Bone marrow smear
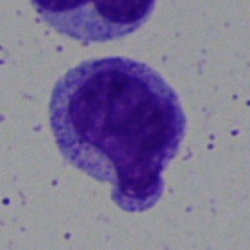
Morphological class = myelocyte.